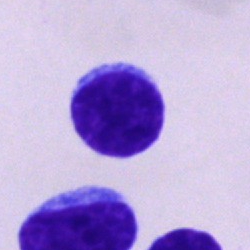 Bone marrow aspirate smear, cell at the center — lymphocyte.